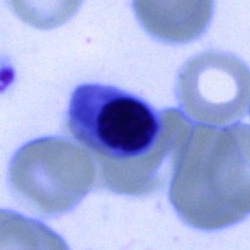 Showing a normoblast.